Bone marrow smear: 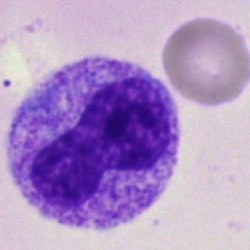 Classification: metamyelocyte.